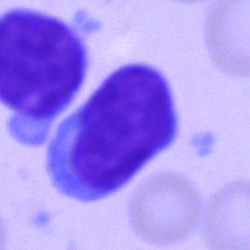 Morphological class: lymphocyte.